40× oil immersion; bone marrow smear — 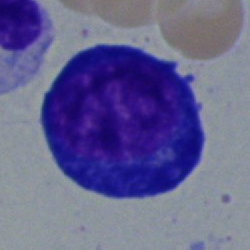
Showing a proerythroblast.